Bone marrow smear; May-Grünwald-Giemsa/Pappenheim stain:
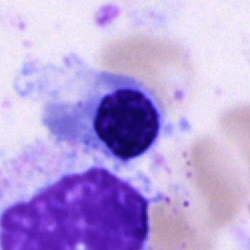 Specimen: bone marrow smear.
Classification: nucleated red cell.
Lineage: erythroid.